Bone marrow aspirate smear.
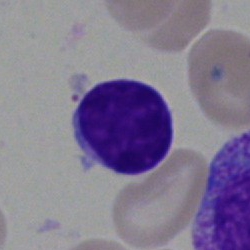Morphology — lymphocyte.